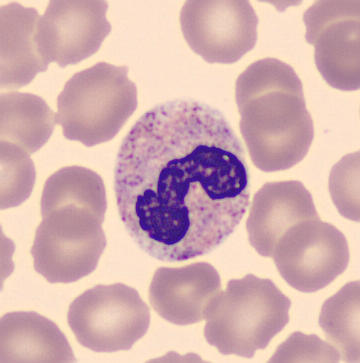

Peripheral blood film, cell at the center — stab cell.